Bone marrow aspirate smear:
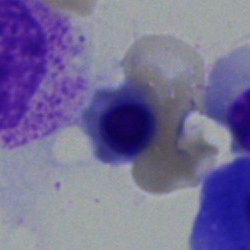

Impression → nucleated red blood cell.